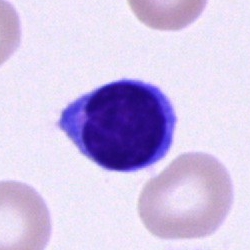
Specimen: bone marrow aspirate smear.
Cell: lymphocyte.
Lineage: lymphoid.